May-Grünwald-Giemsa/Pappenheim stain. Bone marrow smear.
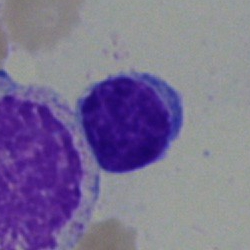

{"cell_type": "lymphocyte", "lineage": "lymphoid"}